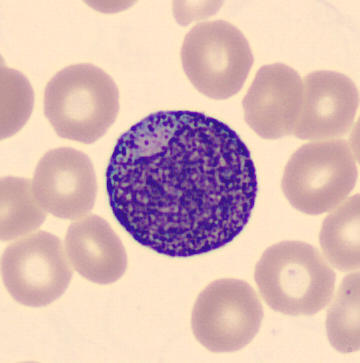
Cell: progranulocyte. Preparation: Peripheral blood film.